Bone marrow smear.
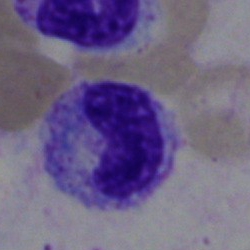

Specimen: bone marrow aspirate smear.
Cell: stab cell.
Lineage: myeloid.